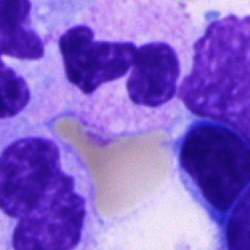
Cell at the center identified as a segmented neutrophil.